Bone marrow smear.
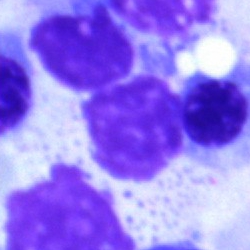
{"cell_type": "artifact"}